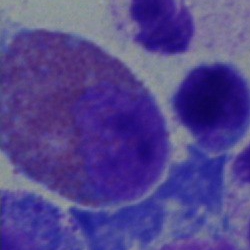

Q: What cell is this?
A: This is an eosinophilic granulocyte.